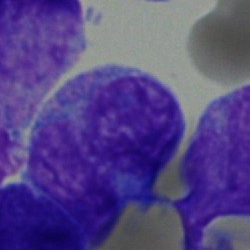
Q: What is shown here?
A: It is a blast cell.